Bone marrow aspirate smear
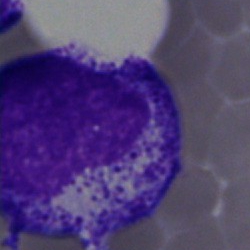Showing a metamyelocyte.